Bone marrow aspirate smear — 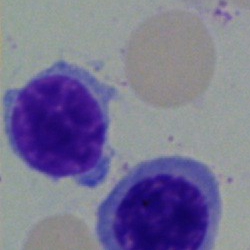 A lymphocyte.